M8 digital microscope (Precipoint), 100× oil immersion. Peripheral blood smear:
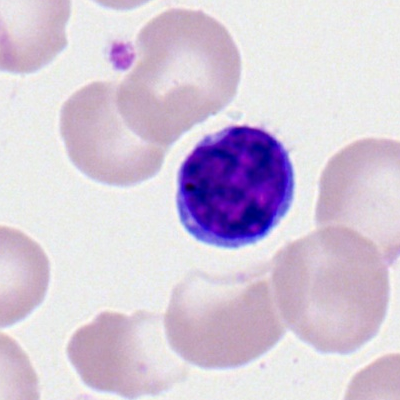 Morphology consistent with a typical lymphocyte.